Bone marrow aspirate smear · 250×250 · MGG-stained.
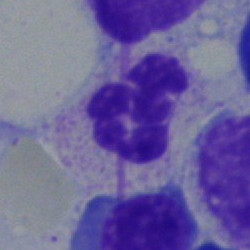

Segmented neutrophil.